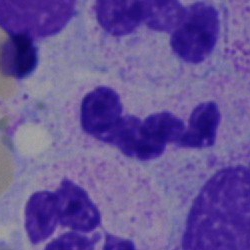

Single-cell crop from a bone marrow smear: segmented neutrophil.